Bone marrow aspirate smear
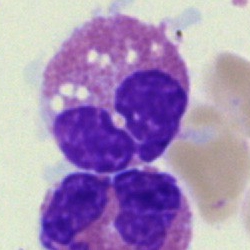

The cell shown is an eosinophil.